250 by 250 pixels · bone marrow smear · MGG-stained:
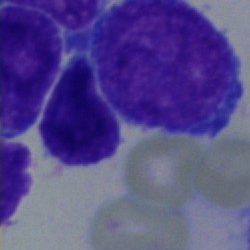

The cell shown is a blast.